Bone marrow smear: 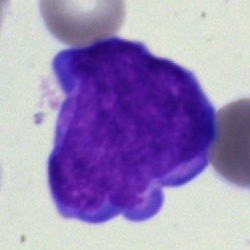Blast.